Bone marrow aspirate smear · MGG-stained:
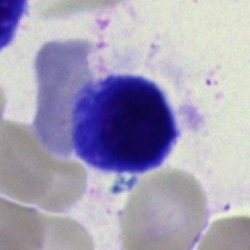 Showing a lymphocyte.